40× oil immersion · bone marrow smear — 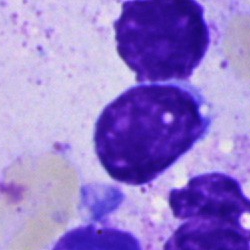

Impression — lymphocyte.